Peripheral blood film.
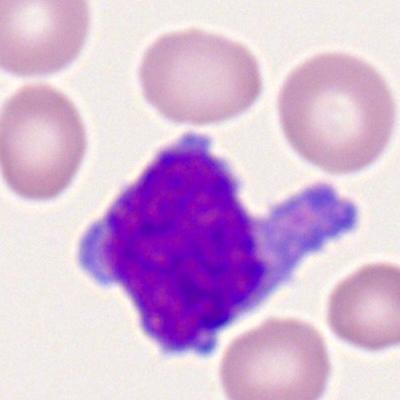Impression → typical lymphocyte.